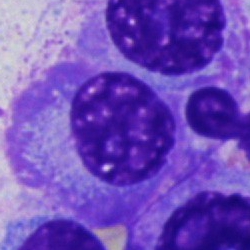

Bone marrow smear showing a plasma cell.